Bone marrow smear
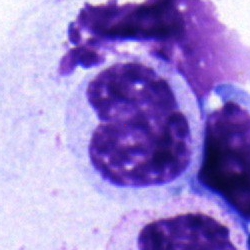Showing a metamyelocyte.